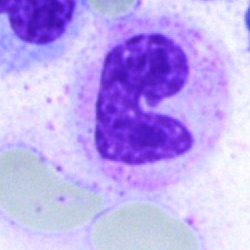Morphology consistent with a band-form neutrophil.